Bone marrow smear.
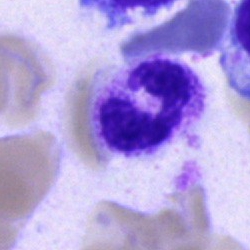
Cell at the center identified as a segmented neutrophil.